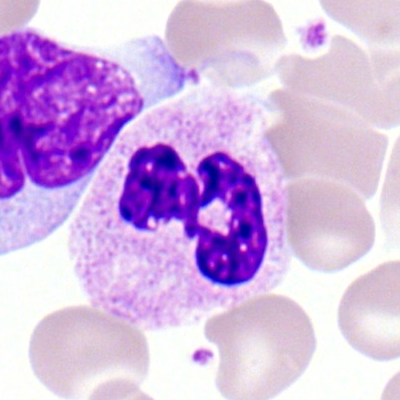
Specimen: peripheral blood film.
Classification: polymorphonuclear neutrophil.